Brightfield, 40× oil-immersion objective. Bone marrow smear. Image size 250×250: 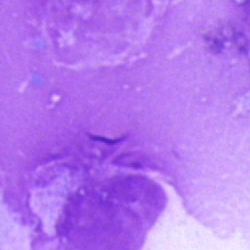Q: What is shown here?
A: Artefact.